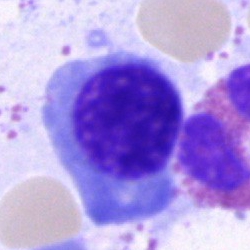

Q: What cell is this?
A: A nucleated red blood cell.